Peripheral blood film: 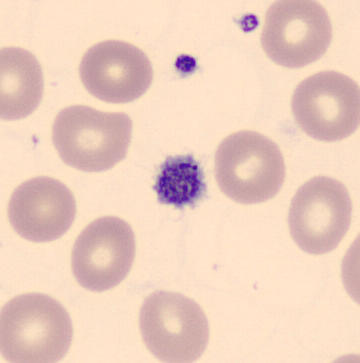

Classification: platelet (thrombocyte).